Bone marrow smear; cell of interest centered in the field; 40× objective, oil immersion
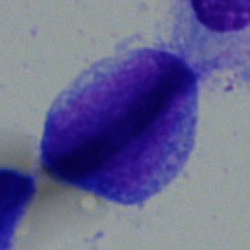

This is a blast cell.